Bone marrow smear. May-Grünwald-Giemsa stain. 250×250: 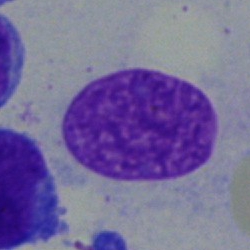Q: What is shown here?
A: This is an artefact.